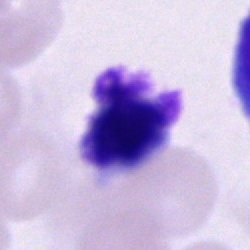Cell = artefact.